M8 digital microscope (Precipoint), 100× oil immersion · peripheral blood smear
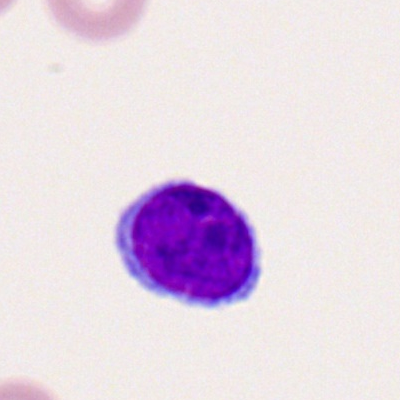
Cell type — typical lymphocyte.